Bone marrow smear: 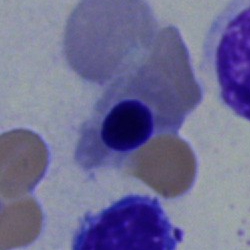 Cell at the center identified as a normoblast.